Bone marrow aspirate smear — 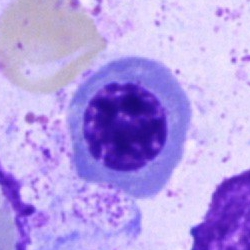Q: What is the morphological classification of this cell?
A: It is a nucleated red blood cell.